Bone marrow smear · 250 by 250 pixels
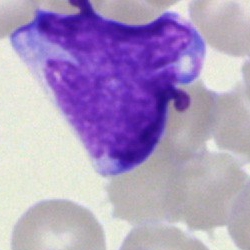

Specimen: bone marrow aspirate smear.
Cell: blast.